Bone marrow smear
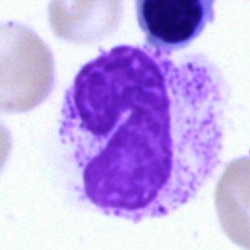 {"cell_type": "stab cell", "lineage": "myeloid"}